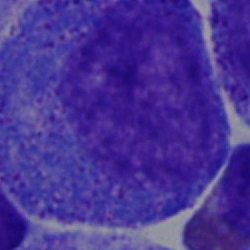 Cell: promyelocyte.